Bone marrow smear: 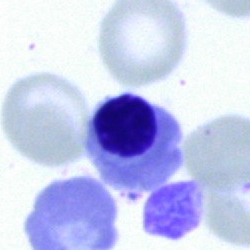
Q: Identify the cell.
A: Erythroblast.